Brightfield, 40× oil-immersion objective. Bone marrow smear. 250×250 px — 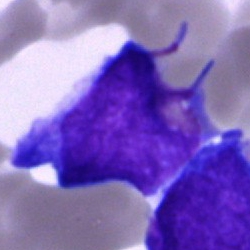 Q: Identify the cell.
A: A blast cell.